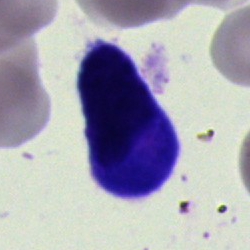

The cell shown is a lymphocyte.